Peripheral blood smear: 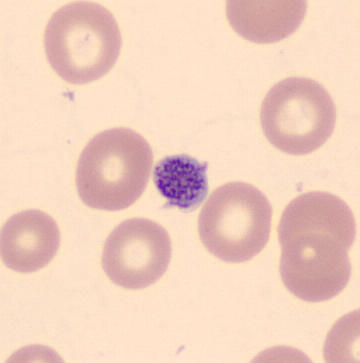Morphological class = thrombocyte.